Bone marrow smear: 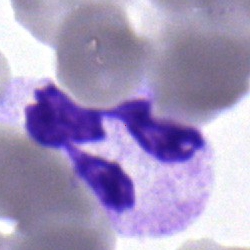
Cell type: neutrophil (segmented).